Bone marrow smear.
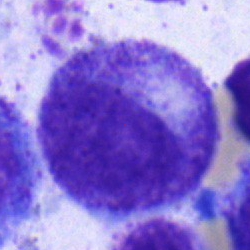
Cell type: myelocyte.